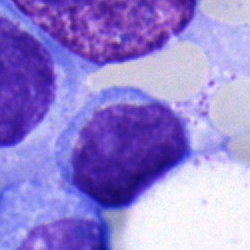

Q: What is shown here?
A: This is a lymphocyte.